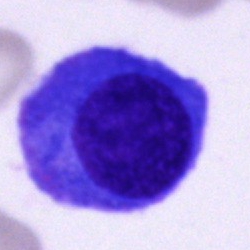 This is a plasma cell.